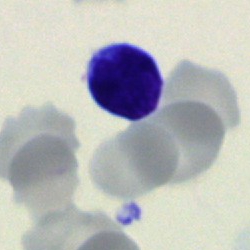 Cell type — lymphocyte.